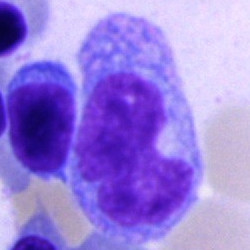Showing a monocyte.